Single-cell crop. Bone marrow smear
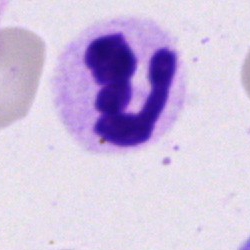Q: What is the morphological classification of this cell?
A: It is a polymorphonuclear neutrophil.